Bone marrow smear; 250×250.
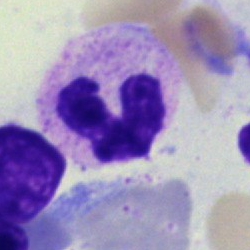 {"cell_type": "stab cell"}